Peripheral blood smear · Romanowsky stain · field centered on one cell.
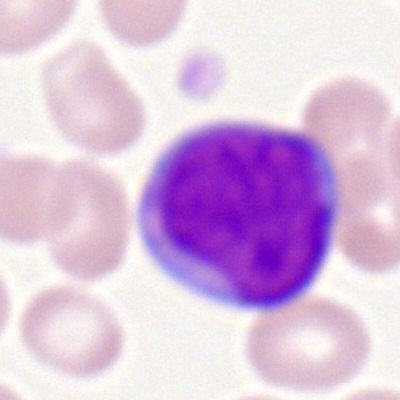 Cell at the center identified as a myeloblast.